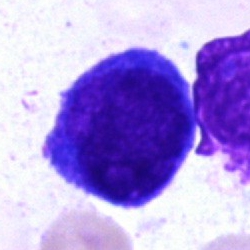
Bone marrow smear showing a blast.